Bone marrow smear.
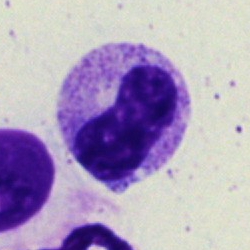
A band-form neutrophil.